Cropped around one cell. Bone marrow aspirate smear:
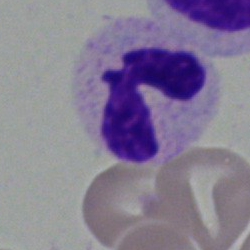Q: What cell is this?
A: A neutrophil (segmented).